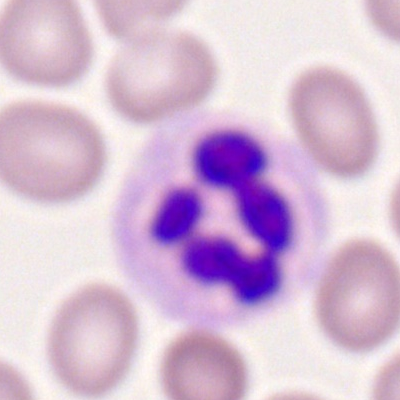Morphological class: neutrophil (segmented).